Bone marrow smear: 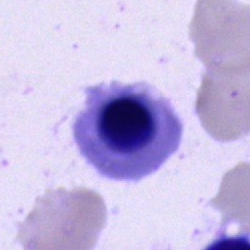

Cell type = erythroblast.